Bone marrow smear
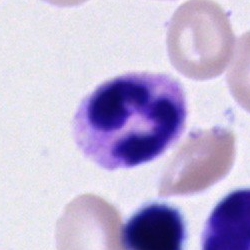Morphological class — polymorphonuclear neutrophil.